Bone marrow aspirate smear — 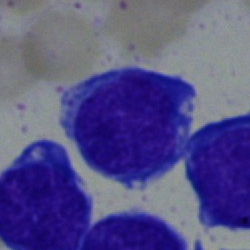

Morphology consistent with a blast cell.